Bone marrow aspirate smear. 250 by 250 pixels:
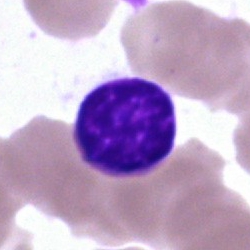
The morphological class is lymphocyte.